Peripheral blood smear · 400×400:
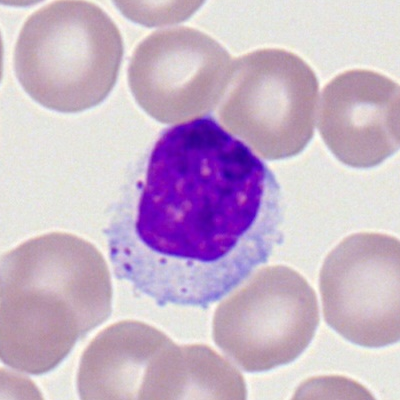

Showing a lymphocyte.